Bone marrow smear · brightfield, 40× oil-immersion objective — 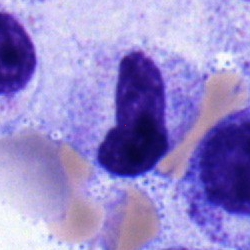

Morphology → stab cell.